40× objective, oil immersion · single-cell crop · bone marrow aspirate smear — 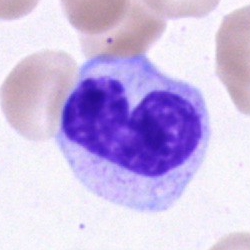 Cell at the center identified as a metamyelocyte.